Bone marrow smear.
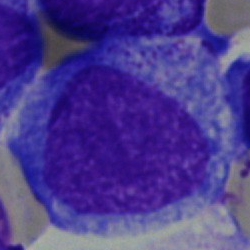
This is a progranulocyte.